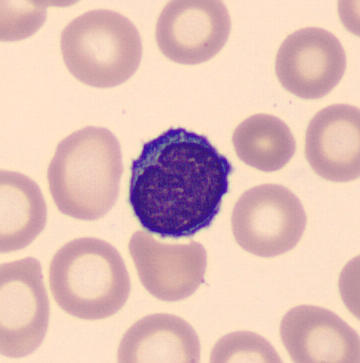 Image: Peripheral blood film. This is a lymphocyte.